Bone marrow aspirate smear · 250×250: 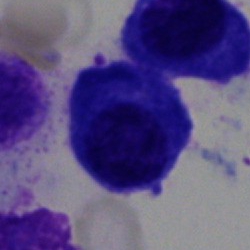

Impression — plasmacyte.